Peripheral blood film.
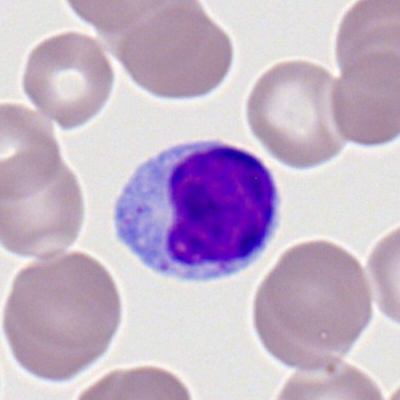 Q: What is shown here?
A: A typical lymphocyte.